Bone marrow aspirate smear.
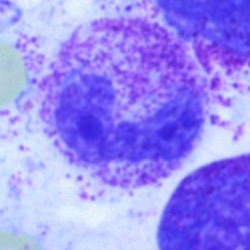Classification = segmented neutrophil.